Bone marrow smear.
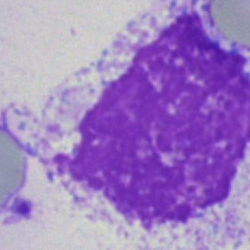 Morphology → artifact.